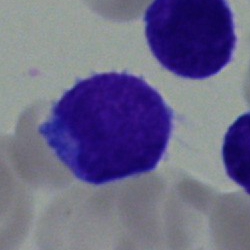Morphological class = blast.